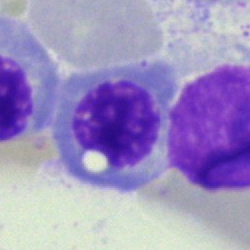

Single-cell crop from a bone marrow smear: nucleated red blood cell.